Peripheral blood film · 100× objective, oil immersion — 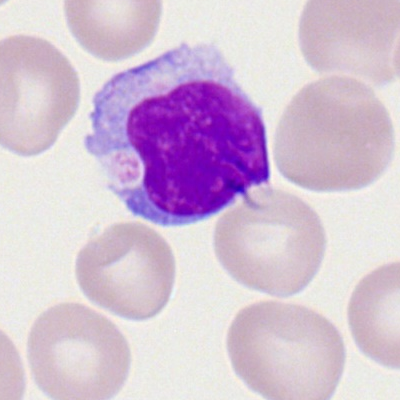

Cell = lymphocyte.